Bone marrow aspirate smear:
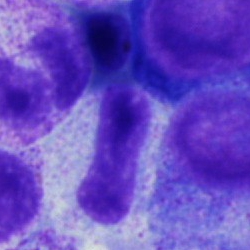 Morphological class — myelocyte.